Cell of interest centered in the field · 40× objective, oil immersion · bone marrow smear:
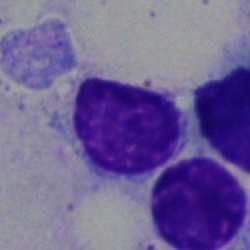Morphological class — lymphocyte.